Bone marrow smear:
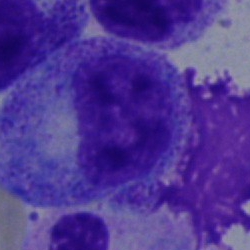
{"cell_type": "progranulocyte"}